40× oil immersion; image size 250×250; bone marrow smear.
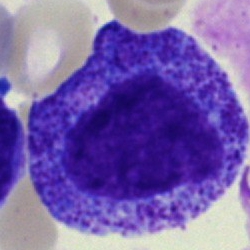
Cell at the center identified as a promyelocyte.